Peripheral blood smear
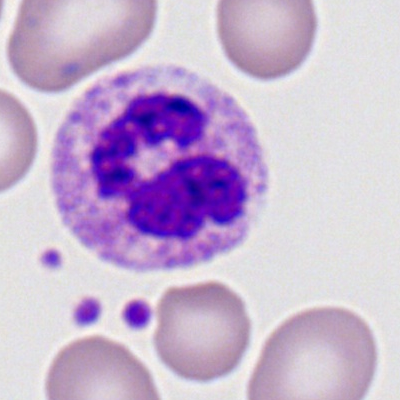 This is a segmented neutrophil.